Bone marrow smear. 40× objective, oil immersion:
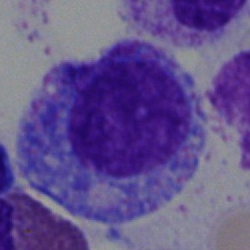
The cell shown is a promyelocyte.